Bone marrow aspirate smear. Cell of interest centered in the field — 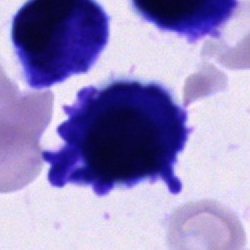

This is an unidentifiable cell.